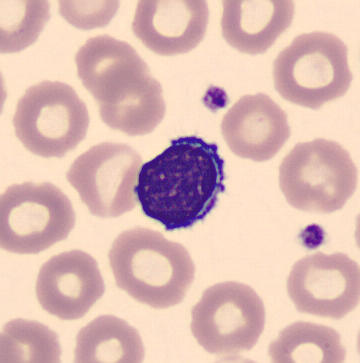Image: Cropped around one cell · automated cell imaging (CellaVision DM96) · peripheral blood film. Identified as a lymphocyte.